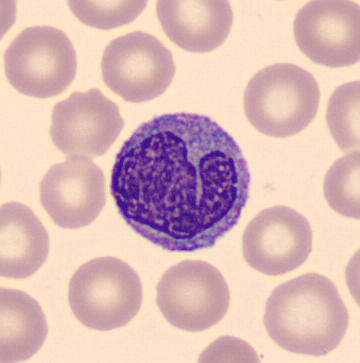Cell = monocyte.